Bone marrow aspirate smear; 250×250; May-Grünwald-Giemsa/Pappenheim stain.
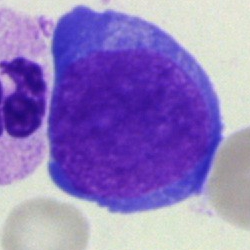
Specimen: bone marrow smear.
Classification: pronormoblast.
Lineage: erythroid.